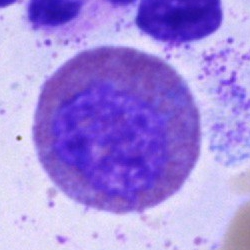Bone marrow aspirate smear, cell at the center — eosinophil.